May-Grünwald-Giemsa stain; bone marrow smear: 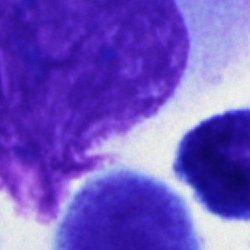Q: What is shown here?
A: This is an artefact.